Automated cell imaging (CellaVision DM96). Peripheral blood smear:
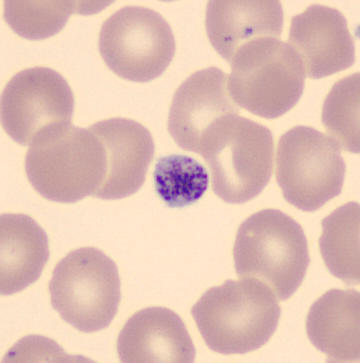 Identified as a platelet.